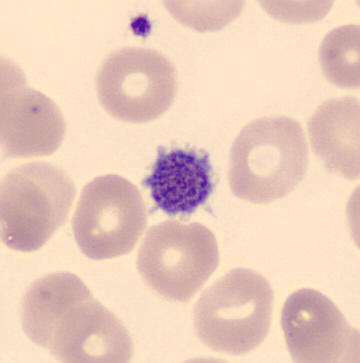Peripheral blood smear.
Cell type: thrombocyte.